Bone marrow smear: 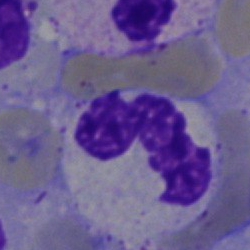

Segmented neutrophil.